Image size 360×363. Peripheral blood film: 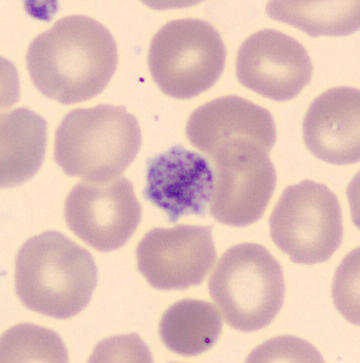 The cell type is thrombocyte.